Bone marrow smear; 40× objective, oil immersion:
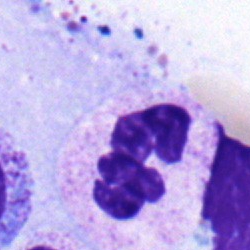
The cell is neutrophil (segmented).